May-Grünwald-Giemsa/Pappenheim stain · bone marrow aspirate smear.
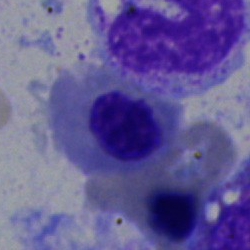Q: What is shown here?
A: It is a nucleated red cell.